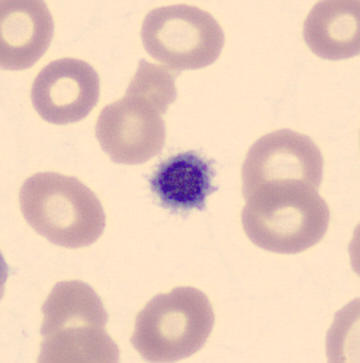

{"cell_type": "platelet (thrombocyte)"} Peripheral blood smear.